Field centered on one cell · bone marrow smear: 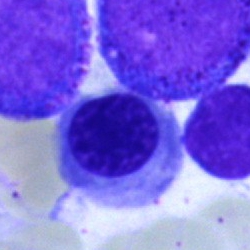

Classification — nucleated red blood cell.